Single-cell crop. 250 by 250 pixels. Bone marrow aspirate smear
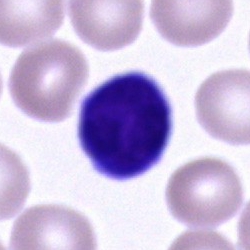
Specimen: bone marrow smear.
Morphological class: lymphocyte.
Lineage: lymphoid.